Bone marrow smear
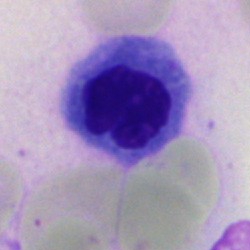

Erythroblast.